Bone marrow aspirate smear; cropped around one cell; image size 250×250 — 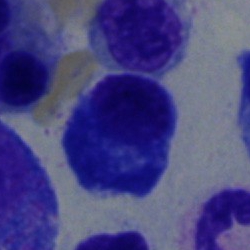 The classification is plasmacyte.